Bone marrow smear:
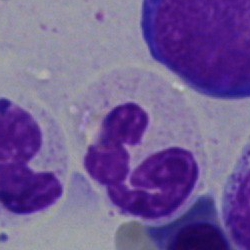
Morphology → neutrophil (segmented).